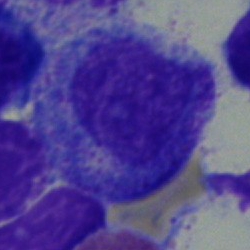
Single-cell crop from a bone marrow smear: progranulocyte.